Bone marrow smear — 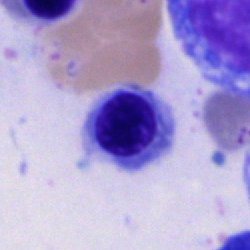 {"cell_type": "normoblast"}